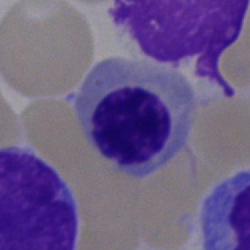The cell type is normoblast.